Bone marrow aspirate smear:
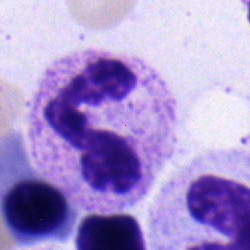

Cell type — segmented neutrophil.